Cell of interest centered in the field; bone marrow smear:
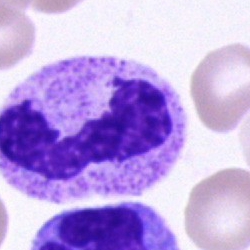Showing a polymorphonuclear neutrophil.